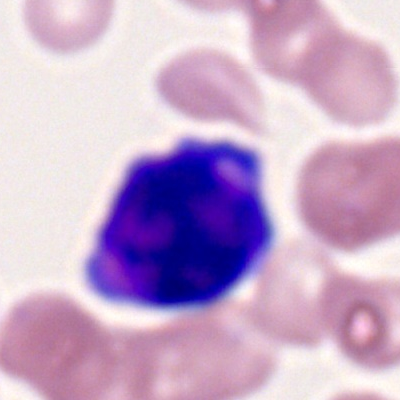
This is a myeloid blast.